Bone marrow aspirate smear
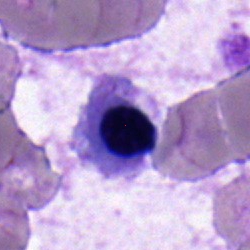 Cell at the center identified as an erythroblast.